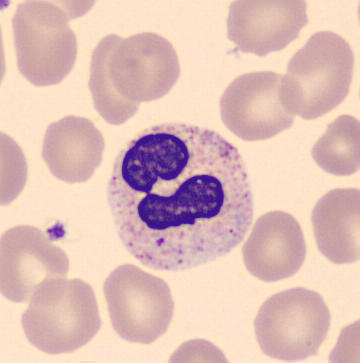Peripheral blood film.

Morphology → polymorphonuclear neutrophil.